Peripheral blood film.
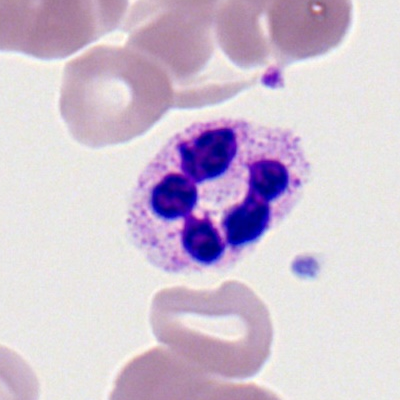Q: What type of cell is this?
A: A neutrophil (segmented).